250×250. Bone marrow smear. May-Grünwald-Giemsa stain: 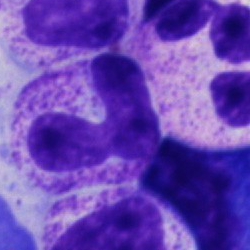Q: What cell is this?
A: It is a neutrophil (band).